Bone marrow aspirate smear
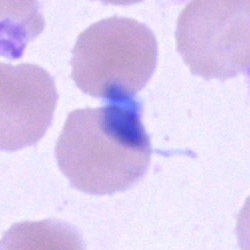 Q: What is shown here?
A: It is an artefact.